Bone marrow smear.
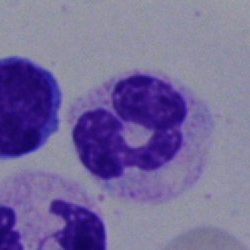 Cell at the center identified as a neutrophil (segmented).